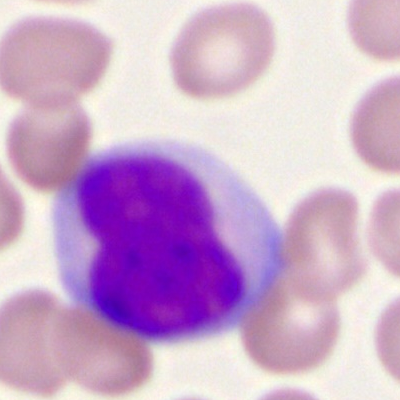
Classification: myeloid blast.